Bone marrow aspirate smear
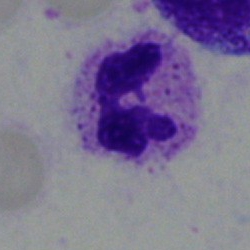Impression — polymorphonuclear neutrophil.